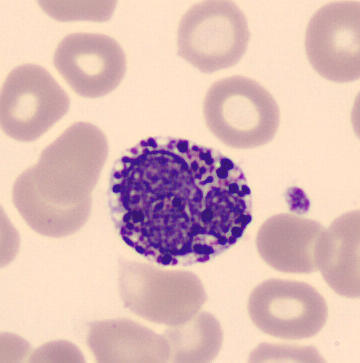 Cell: basophil.
Acquisition: Peripheral blood smear; CellaVision DM96 digital cell image; field centered on one cell.